Bone marrow smear · image size 250×250 — 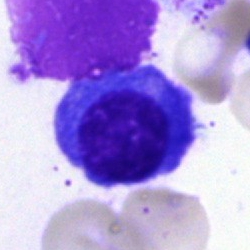
Specimen: bone marrow aspirate smear.
Classification: plasma cell.
Lineage: lymphoid.